MGG-stained. Bone marrow aspirate smear. Brightfield, 40× oil-immersion objective:
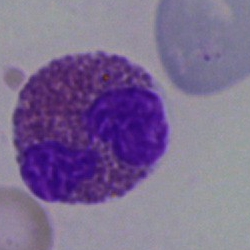 Cell at the center identified as an eosinophilic granulocyte.